Bone marrow aspirate smear:
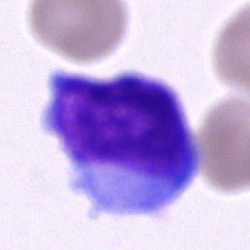

The cell shown is a blast.